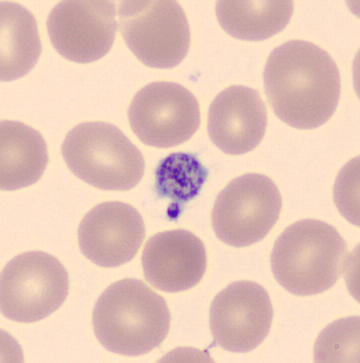Preparation: Peripheral blood film; imaged on a CellaVision DM96 analyser.
Morphology → platelet.